Bone marrow aspirate smear:
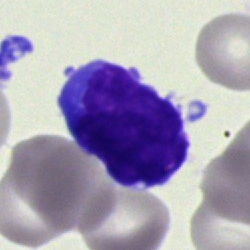
A blast cell.